Bone marrow smear:
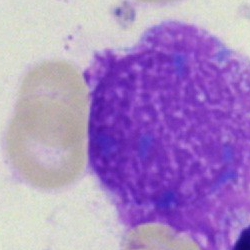 Cell at the center identified as an artefact.